Bone marrow aspirate smear.
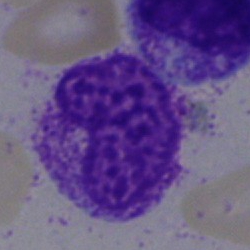

Specimen: bone marrow smear.
Cell: artifact.